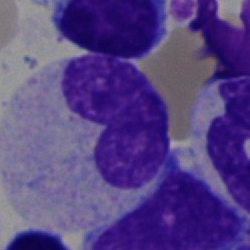 Cell type — neutrophil (band).